250×250; bone marrow smear — 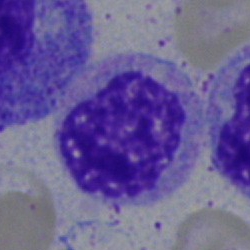

Cell at the center identified as a metamyelocyte.